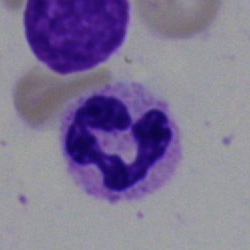 Impression — segmented neutrophil.